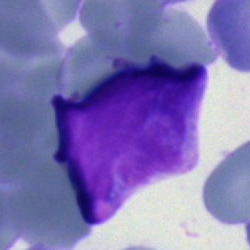

Q: What is shown here?
A: It is a blast cell.